Bone marrow smear — 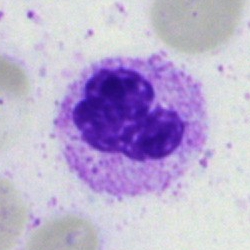 Showing a neutrophil (segmented).